Peripheral blood film.
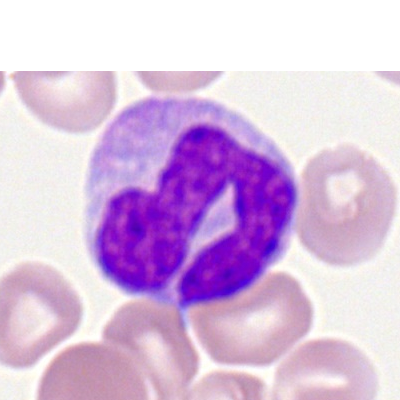
Morphological class: monocyte.